Bone marrow aspirate smear — 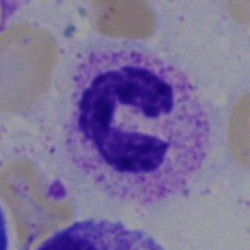Morphology consistent with a neutrophil (segmented).